Bone marrow aspirate smear · field centered on one cell — 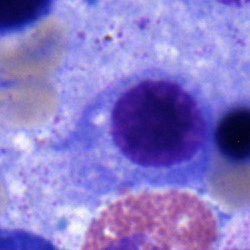
Q: What type of cell is this?
A: It is a nucleated red blood cell.